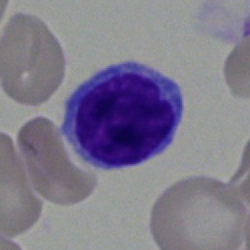Morphology → lymphocyte.